Bone marrow smear · Pappenheim-stained
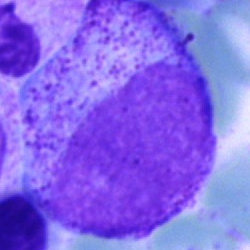Specimen: bone marrow smear.
Morphological class: myelocyte.